Bone marrow aspirate smear — 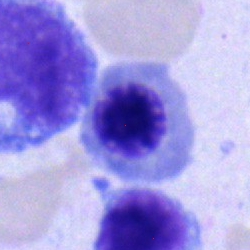{"cell_type": "erythroblast", "lineage": "erythroid"}